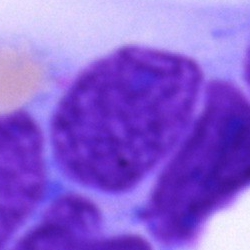Morphology consistent with an artifact.